Bone marrow smear: 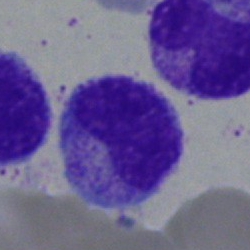Specimen: bone marrow smear.
Cell: metamyelocyte.
Lineage: myeloid.